Bone marrow aspirate smear.
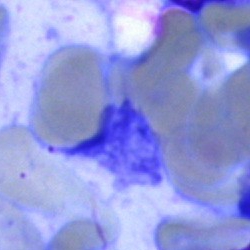 Artefact.